Bone marrow aspirate smear. Single-cell crop:
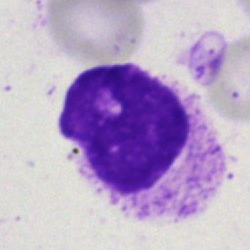

The cell shown is an artefact.